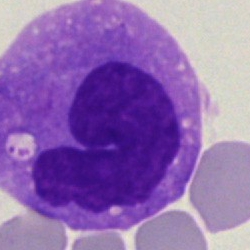Specimen: bone marrow aspirate smear.
Cell type: monocyte.
Lineage: myeloid.